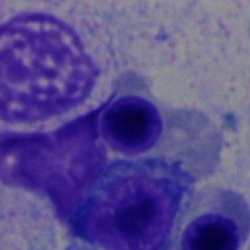 Morphological class = nucleated red cell.